Bone marrow smear — 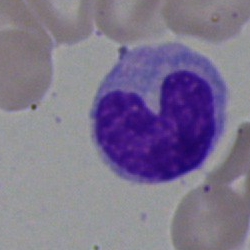
Q: What cell is this?
A: Neutrophil (band).